Bone marrow smear
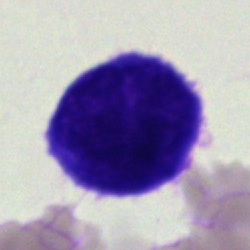

Specimen: bone marrow aspirate smear.
Cell: blast cell.